Bone marrow smear. Image size 250×250:
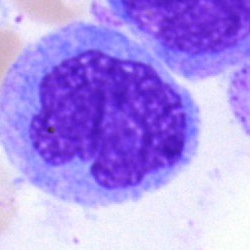
Q: What is shown here?
A: Monocyte.